Bone marrow aspirate smear. Image size 250×250.
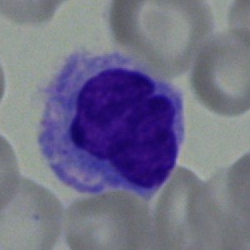

A monocyte.